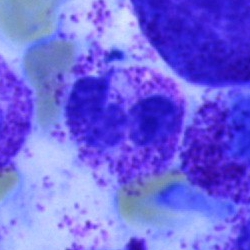Bone marrow aspirate smear, cell at the center — neutrophil (segmented).